Bone marrow smear: 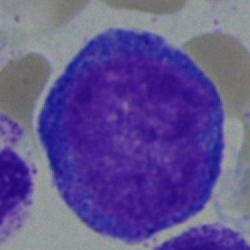Q: What is the morphological classification of this cell?
A: It is a promyelocyte.